Field centered on one cell · bone marrow smear — 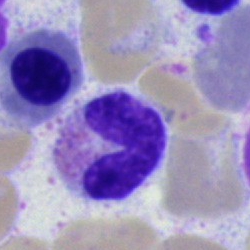
Morphology consistent with an eosinophilic granulocyte.